Bone marrow aspirate smear
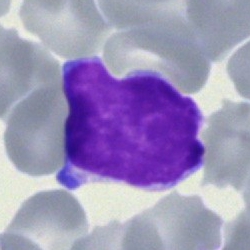

Morphology consistent with a lymphocyte (immature).